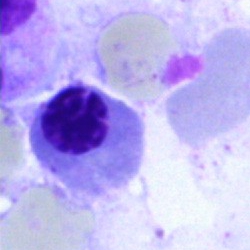 Impression — nucleated red blood cell.